Cropped around one cell. Bone marrow aspirate smear. 250×250: 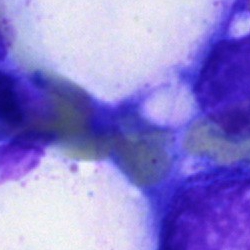

An artifact.